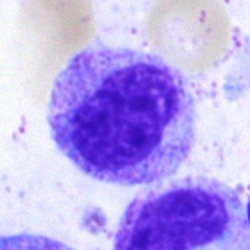
Q: Which cell type is shown here?
A: It is a myelocyte.